Cropped around one cell. Bone marrow smear. May-Grünwald-Giemsa stain — 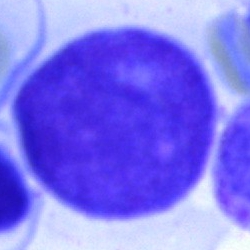
Impression — promyelocyte.